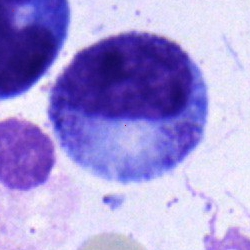
Bone marrow smear showing a promyelocyte.